Bone marrow aspirate smear. 250 by 250 pixels. 40× oil immersion: 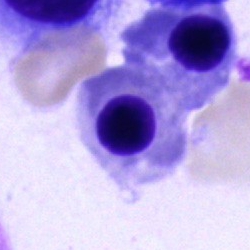
Classification: nucleated red cell.